Bone marrow aspirate smear. 250×250. Pappenheim-stained
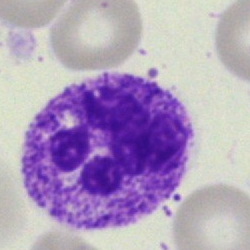Morphological class: segmented neutrophil.